Peripheral blood smear; 400×400: 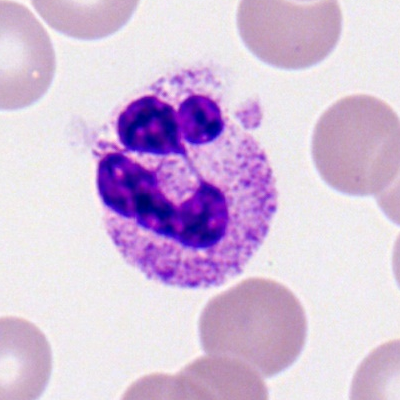Cell = polymorphonuclear neutrophil.